Single-cell crop; bone marrow smear:
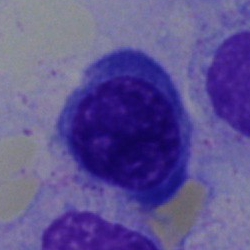This is a nucleated red cell.